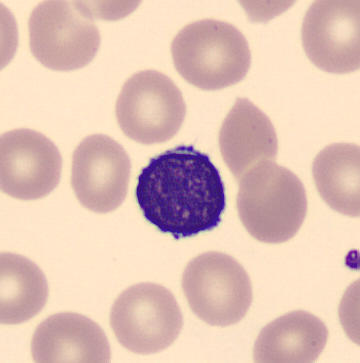 Preparation: Cell of interest centered in the field · peripheral blood film · CellaVision DM96.
This is a lymphocyte.